Brightfield microscopy, 40× oil immersion. Bone marrow aspirate smear.
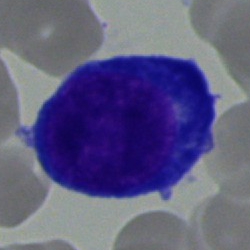 Specimen: bone marrow aspirate smear.
Morphological class: proerythroblast.